May-Grünwald-Giemsa/Pappenheim stain; bone marrow smear
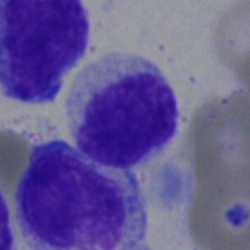

A lymphocyte.